Bone marrow smear · cell of interest centered in the field
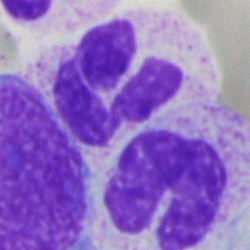
Specimen: bone marrow aspirate smear.
Cell: segmented neutrophil.
Lineage: myeloid.